May-Grünwald-Giemsa/Pappenheim stain; bone marrow smear:
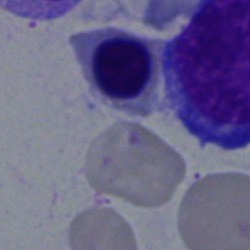

Specimen: bone marrow aspirate smear.
Classification: erythroblast.
Lineage: erythroid.